40× oil immersion. Bone marrow aspirate smear:
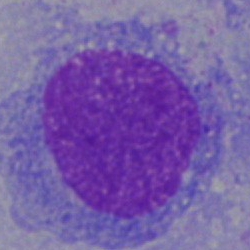

Specimen: bone marrow aspirate smear.
Classification: blast.